Bone marrow aspirate smear
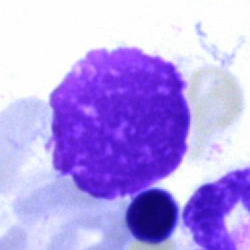
Morphology — artifact.